Peripheral blood film · cropped around one cell · brightfield, 100× oil-immersion objective — 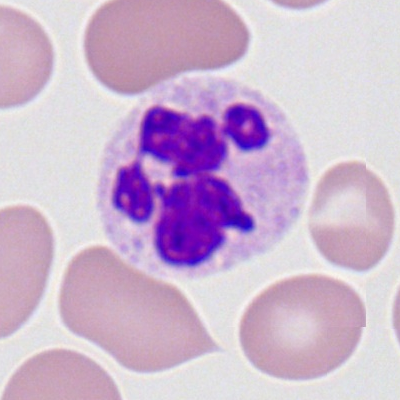Polymorphonuclear neutrophil.